Bone marrow smear; image size 250×250: 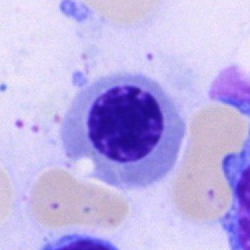The classification is nucleated red blood cell.